Bone marrow aspirate smear.
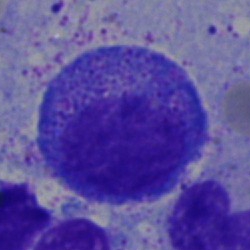 Morphology consistent with a promyelocyte.